Bone marrow aspirate smear. 40× objective, oil immersion: 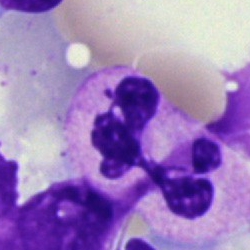 A segmented neutrophil.